250 by 250 pixels; bone marrow smear — 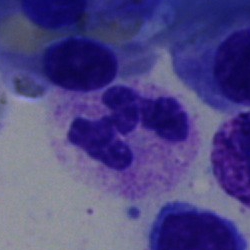 Morphology consistent with a segmented neutrophil.